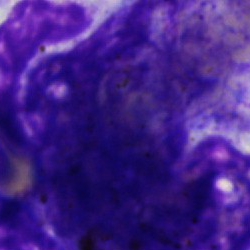Morphological class — artefact.